Bone marrow smear; single-cell crop
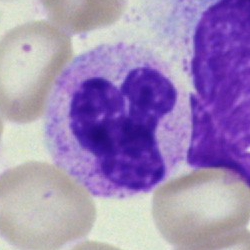Neutrophil (segmented).